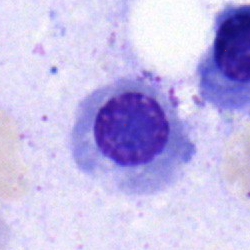 Nucleated red blood cell.